MGG-stained · bone marrow smear · cell of interest centered in the field — 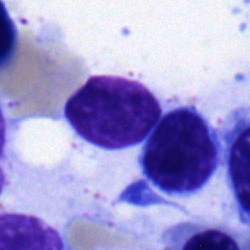
Cell = lymphocyte.